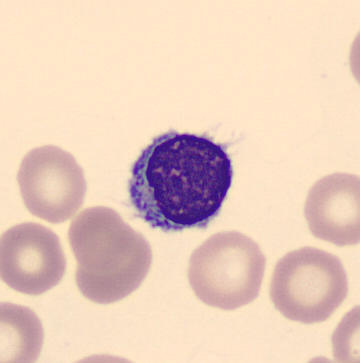 Showing a lymphocyte.